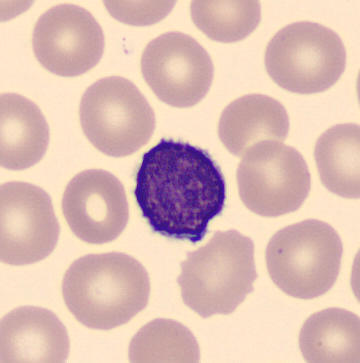
The cell type is lymphocyte.

Cell of interest centered in the field · peripheral blood smear · imaged on a CellaVision DM96 analyser.